Bone marrow smear
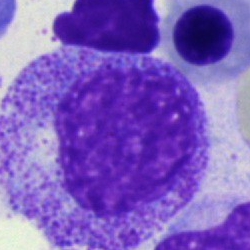
Specimen: bone marrow smear.
Morphological class: myelocyte.